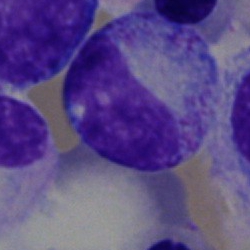 The cell shown is a promyelocyte.